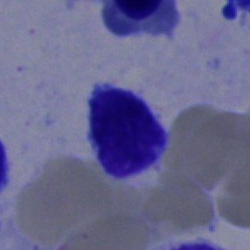 Classification: lymphocyte.